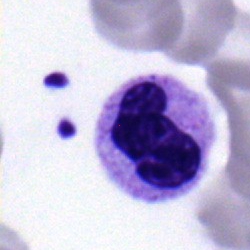
Cell type: stab cell.